Bone marrow aspirate smear — 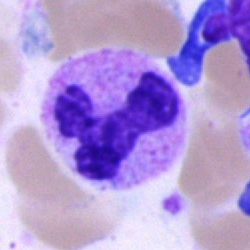 Showing a segmented neutrophil.